Bone marrow smear — 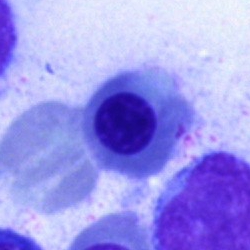
A normoblast.